Bone marrow smear.
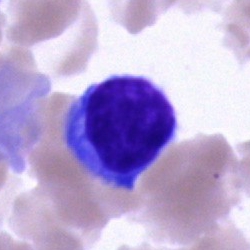

Classification = lymphocyte.